Bone marrow aspirate smear:
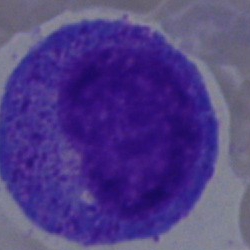

The cell type is progranulocyte.